Bone marrow aspirate smear · 250×250:
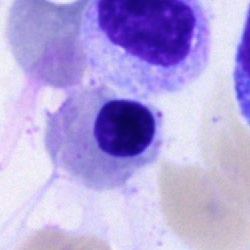Morphology — nucleated red blood cell.